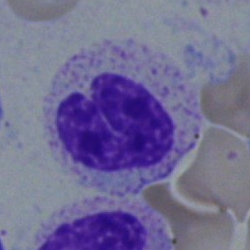
Morphology consistent with a band neutrophil.